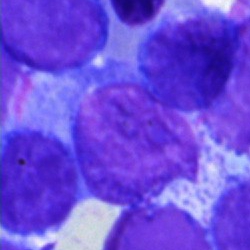

The cell type is lymphocyte.